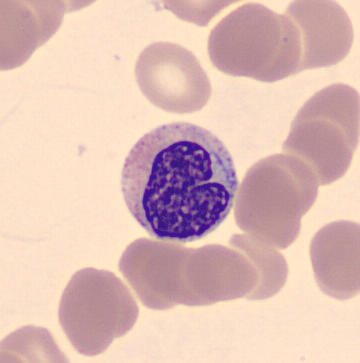
Q: What cell is this?
A: A metamyelocyte.
360 by 363 pixels. Peripheral blood smear. Single-cell crop.